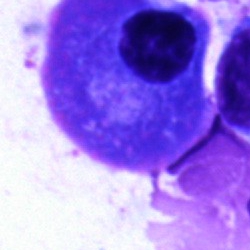 Morphology — plasmacyte.